Field centered on one cell; 40× objective, oil immersion; bone marrow smear:
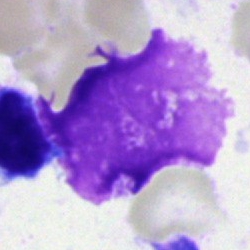 Showing an artifact.